Bone marrow aspirate smear · image size 250×250 · May-Grünwald-Giemsa stain.
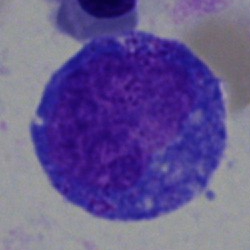

Q: What is shown here?
A: This is a pronormoblast.